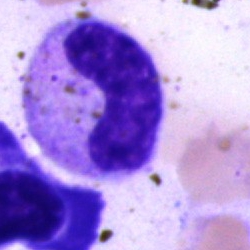Cell at the center identified as a band neutrophil.